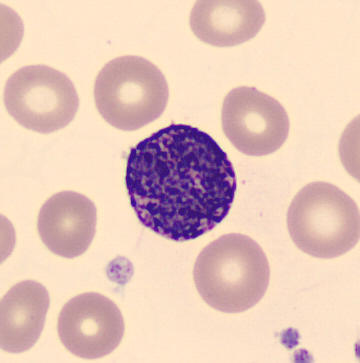 Specimen: peripheral blood film.
Cell type: basophilic granulocyte.
Lineage: myeloid.